Bone marrow smear
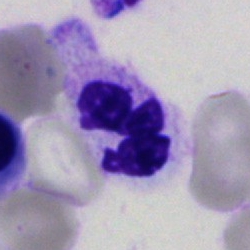 A segmented neutrophil.